Brightfield, 40× oil-immersion objective · bone marrow smear.
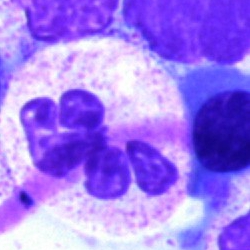The cell shown is a polymorphonuclear neutrophil.